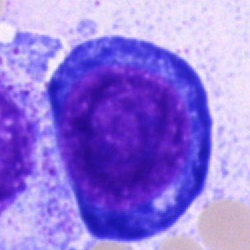
Q: What is the morphological classification of this cell?
A: This is a proerythroblast.